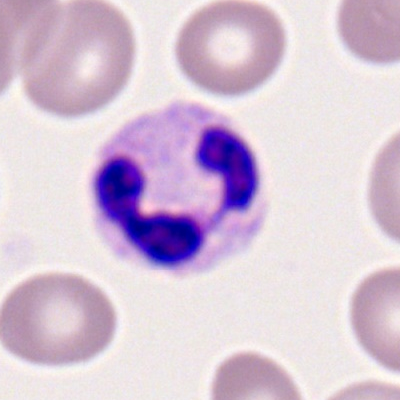

Morphological class: neutrophil (segmented).